Bone marrow smear · 250×250 · May-Grünwald-Giemsa stain — 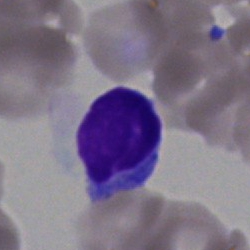 Specimen: bone marrow aspirate smear.
Morphological class: lymphocyte.